Peripheral blood smear:
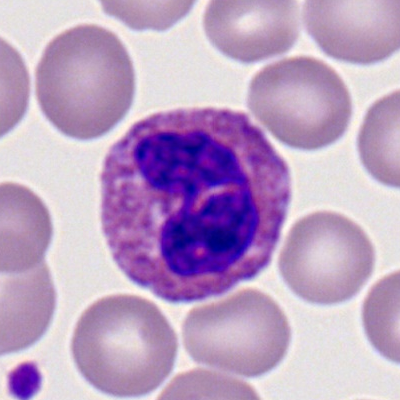 The classification is eosinophilic granulocyte.